Bone marrow aspirate smear:
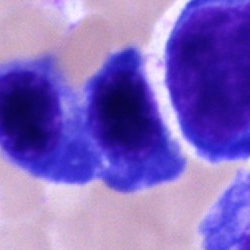 Normoblast.